Bone marrow smear
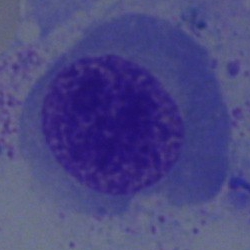

Impression → nucleated red cell.